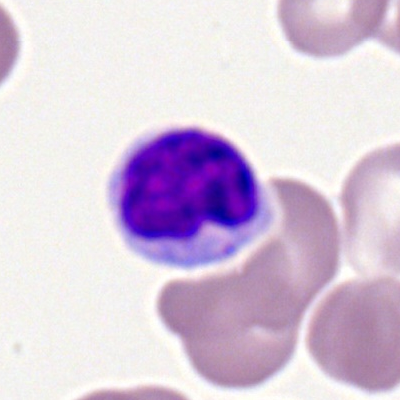

Q: What is the morphological classification of this cell?
A: A lymphocyte.